Bone marrow aspirate smear: 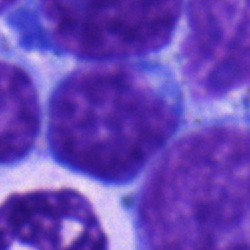 Showing a lymphocyte.